Bone marrow smear.
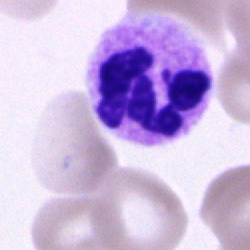A neutrophil (segmented).